Single-cell crop · bone marrow smear · brightfield, 40× oil-immersion objective — 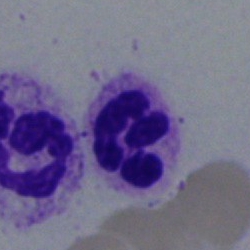Q: What is the morphological classification of this cell?
A: It is a segmented neutrophil.